Bone marrow smear
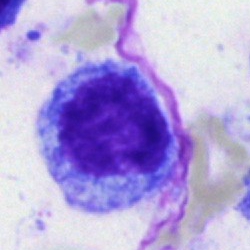Cell at the center identified as a myelocyte.